Bone marrow aspirate smear · 250×250 — 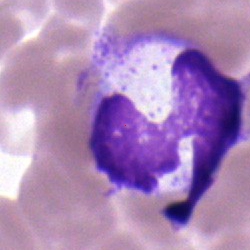

Morphology — polymorphonuclear neutrophil.